250×250 px · field centered on one cell · bone marrow aspirate smear:
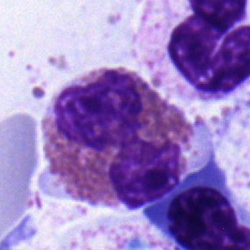 Q: What type of cell is this?
A: Eosinophil.